Bone marrow smear — 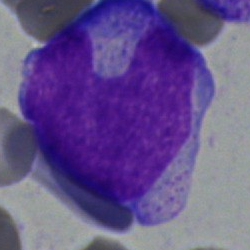 The cell is progranulocyte.